250×250 px; bone marrow smear: 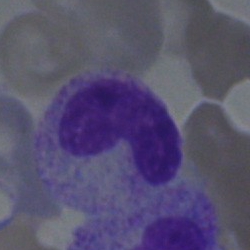

Specimen: bone marrow aspirate smear.
Morphological class: neutrophil (band).